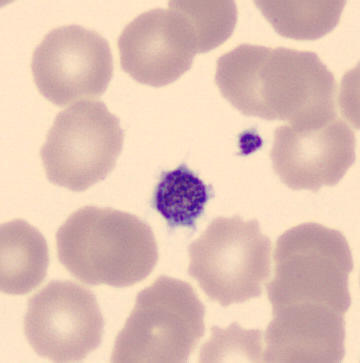
Peripheral blood smear; MGG stain. Morphological class: thrombocyte.